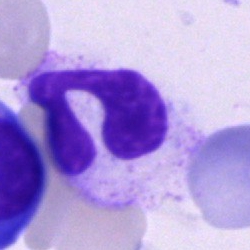

Showing a neutrophil (segmented).